Single-cell crop; bone marrow aspirate smear
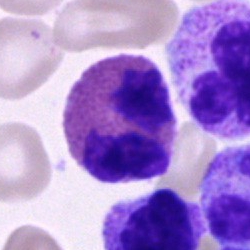 Classification = eosinophilic granulocyte.